Bone marrow smear
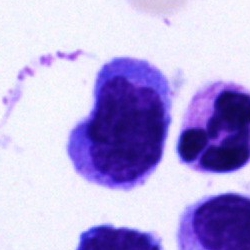

This is a lymphocyte.